Bone marrow aspirate smear.
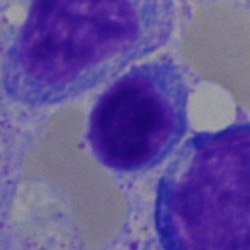 Morphology → lymphocyte.